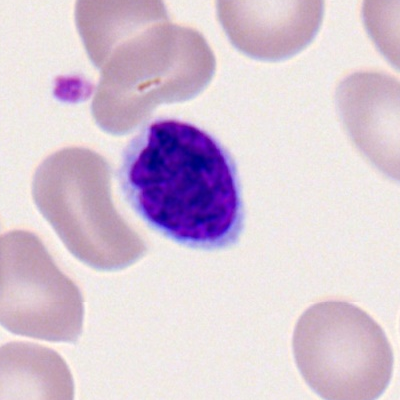

Lymphocyte.